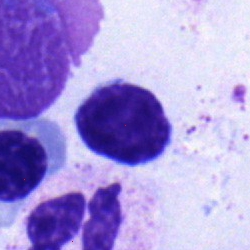 The cell is lymphocyte.